Bone marrow aspirate smear.
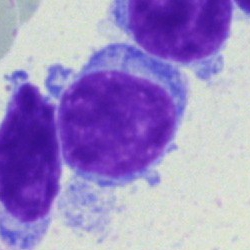

Classification — lymphocyte.